Bone marrow aspirate smear · 250 by 250 pixels
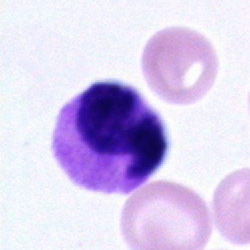Cell = neutrophil (segmented).